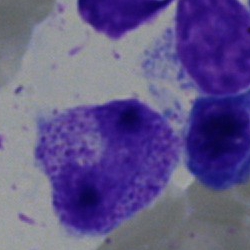

Showing a polymorphonuclear neutrophil.